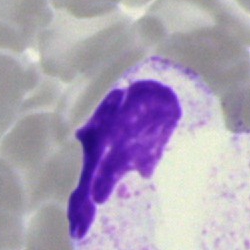

This is a polymorphonuclear neutrophil.